Field centered on one cell · bone marrow aspirate smear.
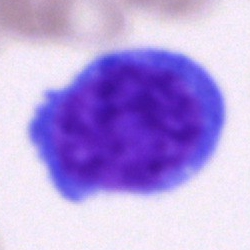 Cell = blast.